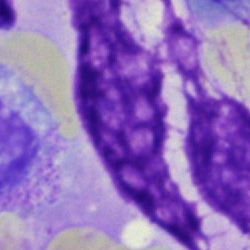An artefact.